Cell of interest centered in the field · bone marrow smear:
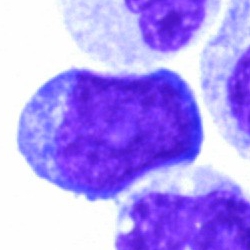

Showing a blast.